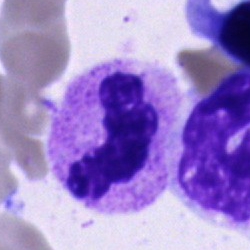Morphology — segmented neutrophil.